Bone marrow aspirate smear
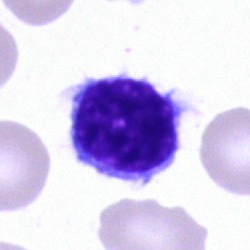Lymphocyte.